Bone marrow aspirate smear: 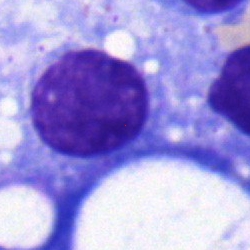 Q: Which cell type is shown here?
A: Plasma cell.